Bone marrow smear.
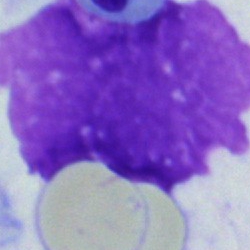

Specimen: bone marrow aspirate smear.
Morphological class: artifact.